Bone marrow smear.
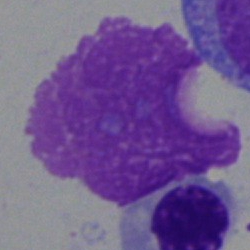

Cell: artefact.